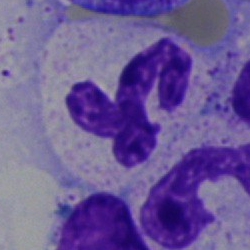
Morphology → polymorphonuclear neutrophil.